Bone marrow aspirate smear: 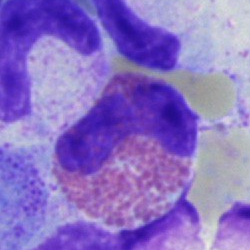This is an eosinophilic granulocyte.